Bone marrow smear
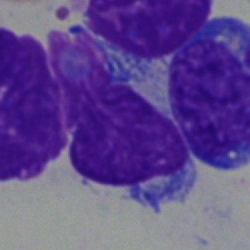
This is a lymphocyte.